Bone marrow smear. 250×250 px. Brightfield microscopy, 40× oil immersion.
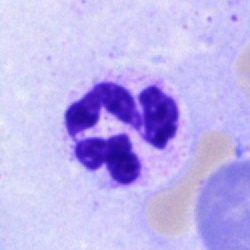

Cell type — polymorphonuclear neutrophil.